MGG-stained. Cropped around one cell. Bone marrow aspirate smear.
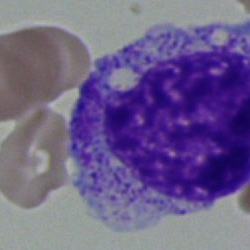Morphology consistent with a promyelocyte.